Bone marrow smear; 250 by 250 pixels — 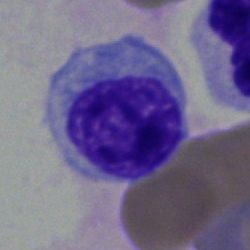 Cell at the center identified as a myelocyte.